Peripheral blood film. Cell of interest centered in the field.
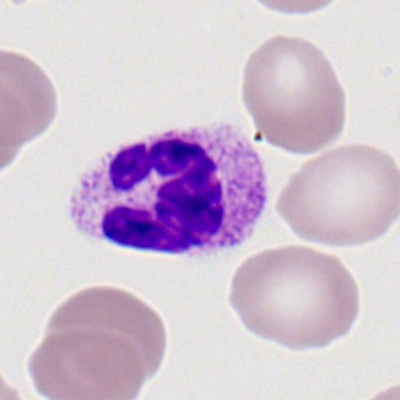 Classification = neutrophil (segmented).